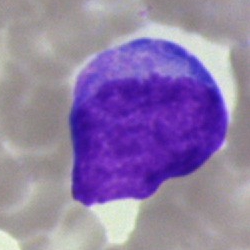 Morphology — blast cell.